40× oil immersion · bone marrow aspirate smear · 250×250 px.
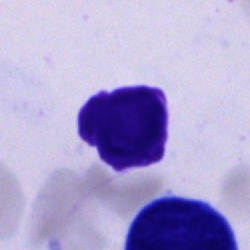

Classification — artifact.